MGG-stained; bone marrow aspirate smear: 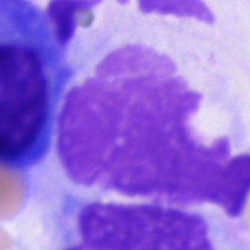
Specimen: bone marrow aspirate smear.
Cell type: artifact.